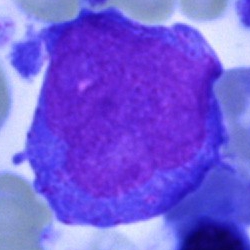 Single-cell crop from a bone marrow smear: blast cell.